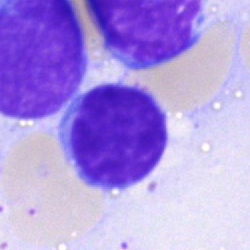Bone marrow smear showing a lymphocyte.